Bone marrow smear; brightfield, 40× oil-immersion objective.
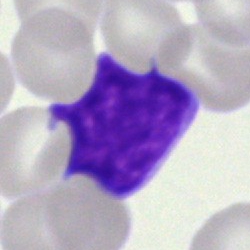

Blast cell.